Brightfield microscopy, 40× oil immersion; bone marrow aspirate smear; image size 250×250: 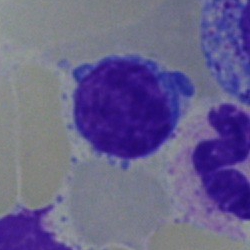
Specimen: bone marrow smear.
Cell: lymphocyte.
Lineage: lymphoid.